Bone marrow smear: 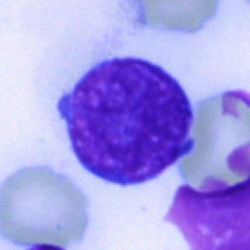

Specimen: bone marrow aspirate smear.
Classification: lymphocyte.